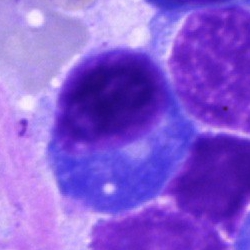{"cell_type": "plasmacyte"}